250×250 · bone marrow aspirate smear: 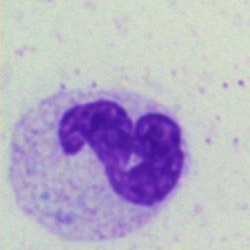Q: What is shown here?
A: Polymorphonuclear neutrophil.